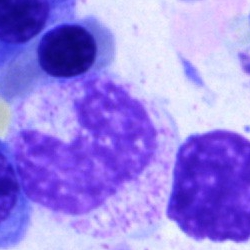 A neutrophil (band) on a bone marrow smear.